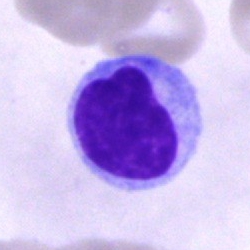

Bone marrow aspirate smear, cell at the center — lymphocyte.